Bone marrow aspirate smear.
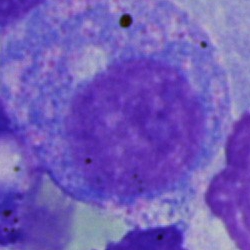

Morphological class — promyelocyte.